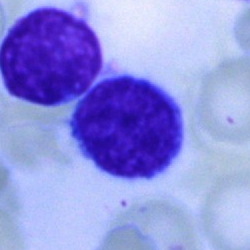Morphology consistent with a lymphocyte.